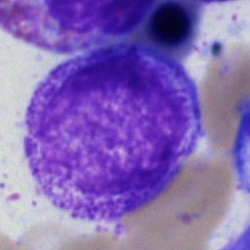Bone marrow aspirate smear, cell at the center — myelocyte.